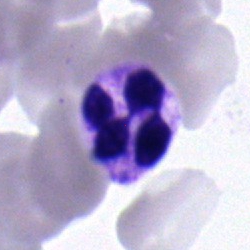 Single-cell crop from a bone marrow smear: segmented neutrophil.